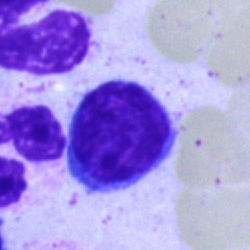 Bone marrow smear showing a lymphocyte.